100× objective, oil immersion; peripheral blood smear: 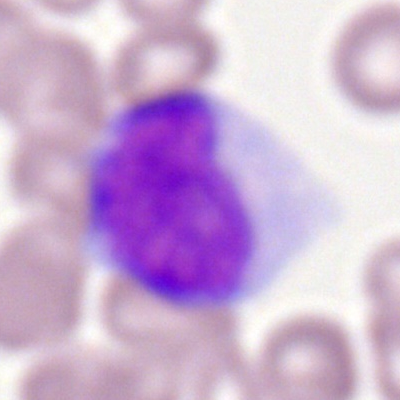
The classification is monocyte.